Bone marrow smear.
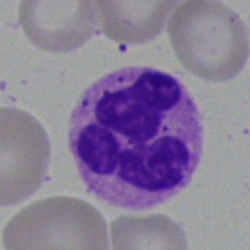 The cell shown is a neutrophil (segmented).